Brightfield microscopy, 40× oil immersion. Bone marrow smear — 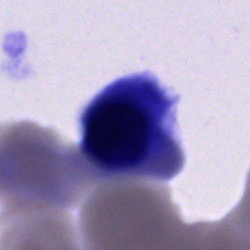Unidentifiable cell.